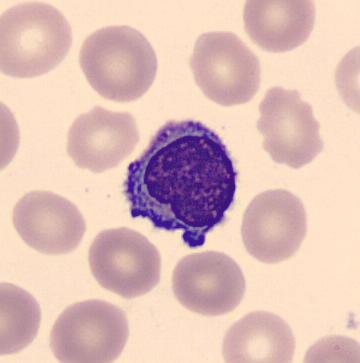Classification = lymphocyte.
Peripheral blood film.